Bone marrow aspirate smear; 40× oil immersion; field centered on one cell — 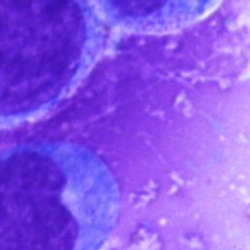The cell is artefact.